Bone marrow smear · MGG-stained: 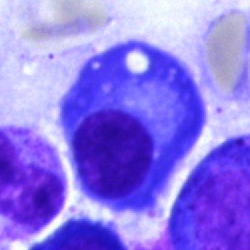Specimen: bone marrow smear.
Classification: plasma cell.